Brightfield, 40× oil-immersion objective; bone marrow smear
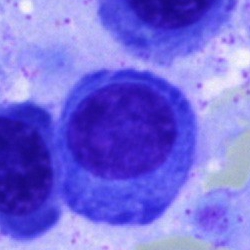
Morphology — plasma cell.